Bone marrow aspirate smear:
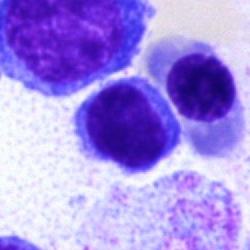 Specimen: bone marrow aspirate smear.
Cell type: normoblast.